400×400 px · brightfield, 100× oil-immersion objective · peripheral blood smear:
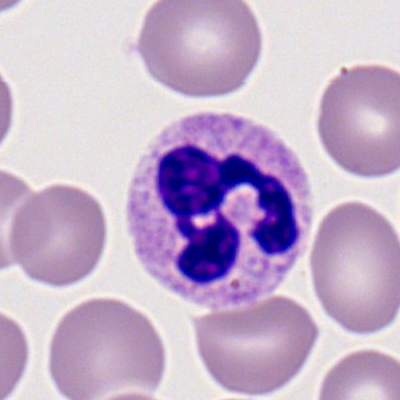 The morphological class is segmented neutrophil.